400×400 px. Peripheral blood smear:
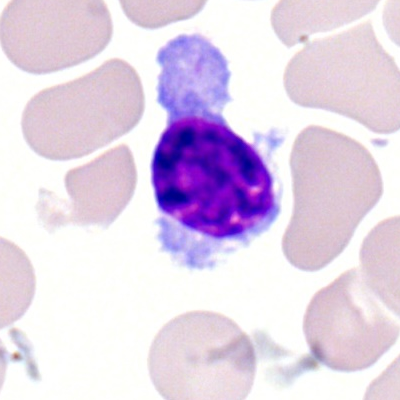

Q: What cell is this?
A: It is a typical lymphocyte.